Bone marrow aspirate smear:
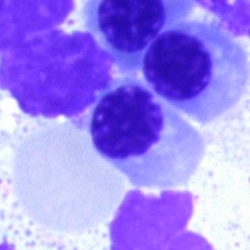Impression → nucleated red cell.